May-Grünwald-Giemsa stain · bone marrow aspirate smear — 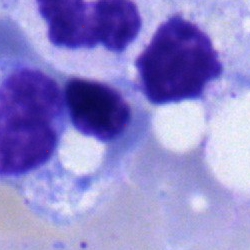 Q: What is shown here?
A: It is an erythroblast.